Bone marrow aspirate smear.
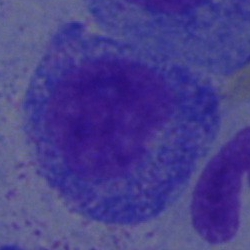
Cell — promyelocyte.